Bone marrow aspirate smear · 40× oil immersion · May-Grünwald-Giemsa/Pappenheim stain.
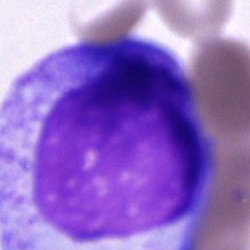

Impression — progranulocyte.